Bone marrow smear:
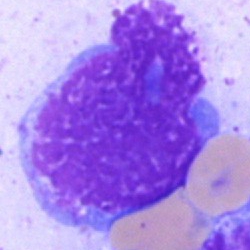

Showing an artifact.